Romanowsky stain. Peripheral blood smear:
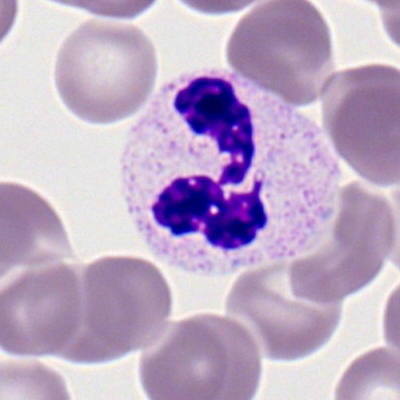Polymorphonuclear neutrophil.